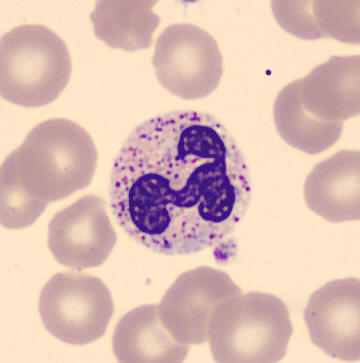 Preparation: Peripheral blood film; May-Grünwald-Giemsa-stained.

A polymorphonuclear neutrophil.